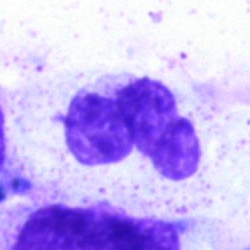

Morphology → polymorphonuclear neutrophil.